Bone marrow aspirate smear:
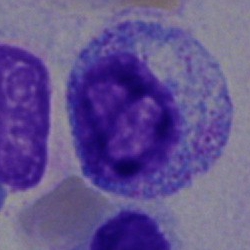
Showing a myelocyte.